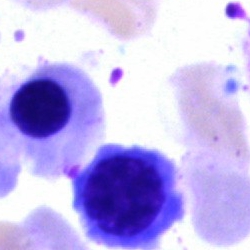Q: Identify the cell.
A: Erythroblast.